Bone marrow aspirate smear
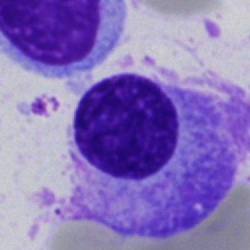

Showing a plasmacyte.